250 by 250 pixels · bone marrow aspirate smear: 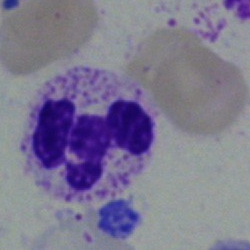Q: What type of cell is this?
A: A neutrophil (segmented).